250×250 px. Bone marrow aspirate smear
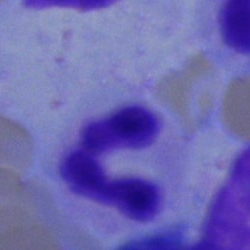
Morphology — stab cell.